Bone marrow smear
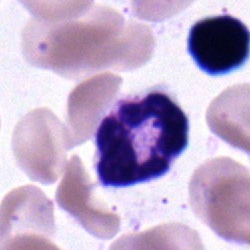 Classification: polymorphonuclear neutrophil.